May-Grünwald-Giemsa stain; bone marrow smear:
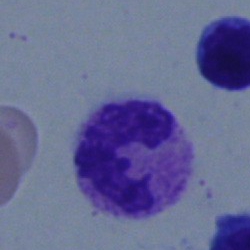 Morphology consistent with a band-form neutrophil.